Bone marrow smear:
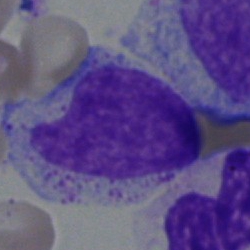Cell type: myelocyte.